Bone marrow aspirate smear:
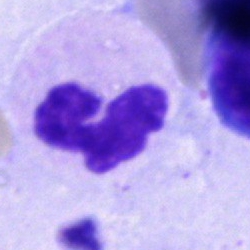 Specimen: bone marrow smear.
Cell type: polymorphonuclear neutrophil.